Bone marrow aspirate smear — 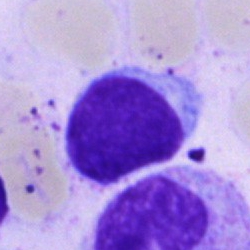Cell = lymphocyte.